Single-cell crop; bone marrow smear; brightfield microscopy, 40× oil immersion — 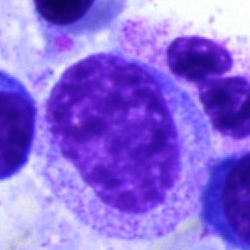

Cell type: myelocyte.